Peripheral blood film:
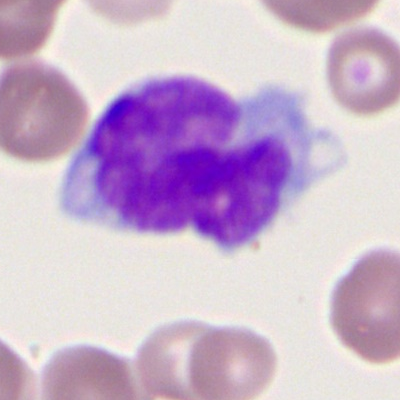 Morphology consistent with a monocyte.